Bone marrow smear.
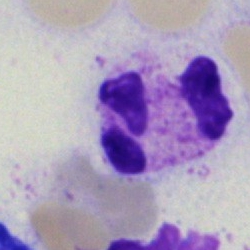A polymorphonuclear neutrophil.